Bone marrow aspirate smear:
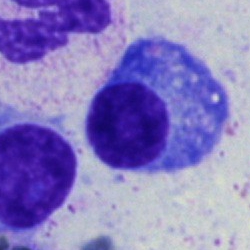 Showing a plasma cell.